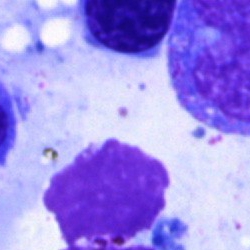

Q: What is shown here?
A: An artefact.